Peripheral blood smear; M8 digital microscope (Precipoint), 100× oil immersion.
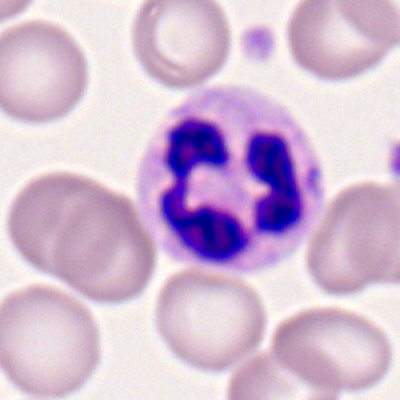

Q: What is shown here?
A: A segmented neutrophil.